Bone marrow smear; single-cell crop — 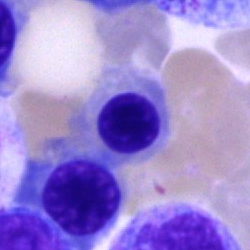 Cell = normoblast.